Romanowsky-stained · 100× oil immersion · peripheral blood film: 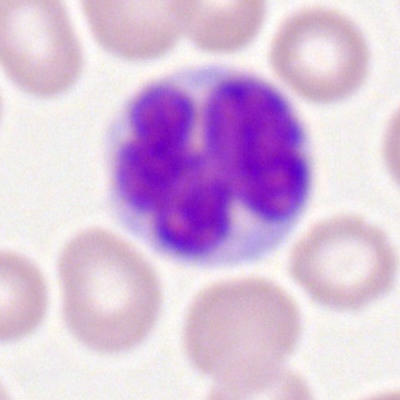
Specimen: peripheral blood smear.
Cell type: monocyte.
Lineage: myeloid.